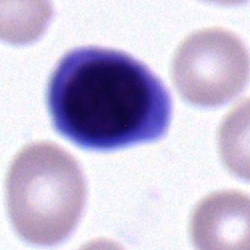

Cell type: lymphocyte.